Bone marrow smear.
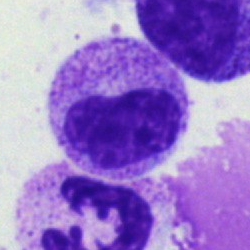

Morphology consistent with a metamyelocyte.